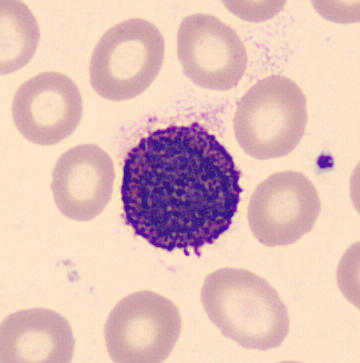Q: What is this?
A: This is a basophilic granulocyte. Acquisition: CellaVision DM96 digital cell image · peripheral blood film.